Bone marrow aspirate smear: 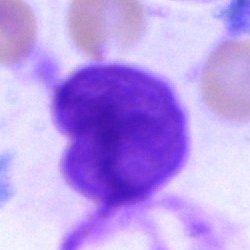Q: What is shown here?
A: It is an artefact.